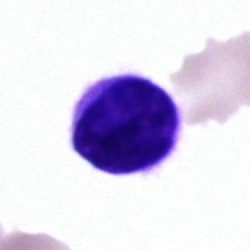 Morphology → lymphocyte.